400×400. Peripheral blood film:
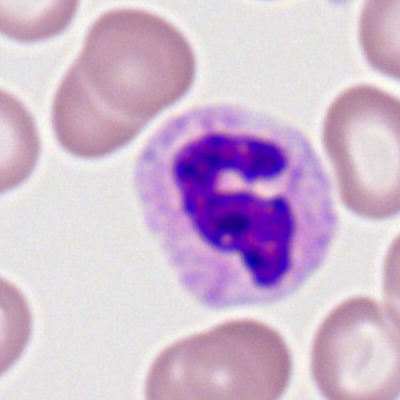

Classification: polymorphonuclear neutrophil.